Single-cell crop · bone marrow aspirate smear:
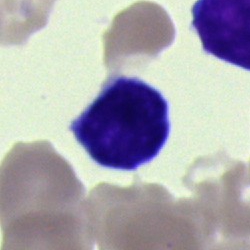
Specimen: bone marrow aspirate smear.
Morphological class: unidentifiable cell.